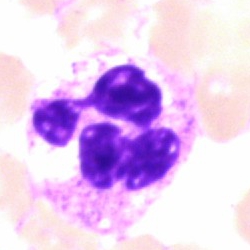

A segmented neutrophil on a bone marrow smear.